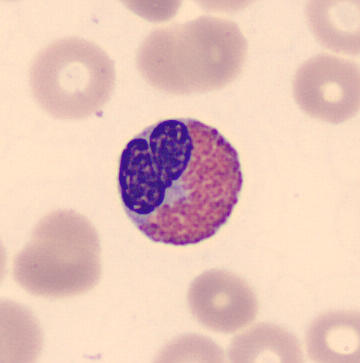
Acquisition: Peripheral blood film. Showing an eosinophil.